Bone marrow aspirate smear: 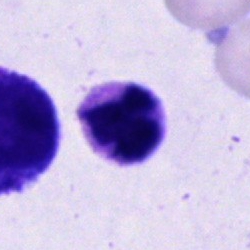 This is an unidentifiable cell.